Pappenheim-stained; 40× objective, oil immersion; bone marrow aspirate smear: 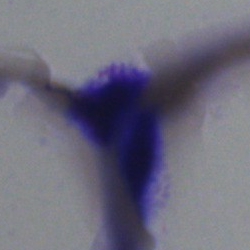
Q: What is shown here?
A: An artefact.